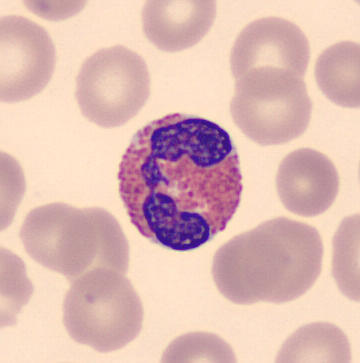
Q: What is the morphological classification of this cell?
A: An eosinophilic granulocyte.